Bone marrow aspirate smear; field centered on one cell; 40× objective, oil immersion — 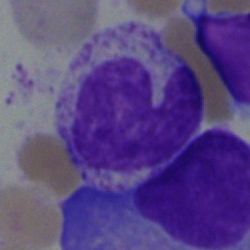
Impression — band neutrophil.